Bone marrow aspirate smear: 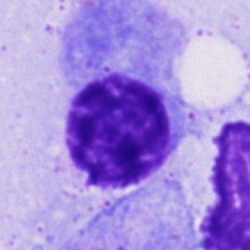

Q: What cell is this?
A: A plasma cell.